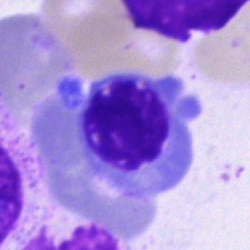Q: What is the morphological classification of this cell?
A: It is a nucleated red cell.